Bone marrow aspirate smear:
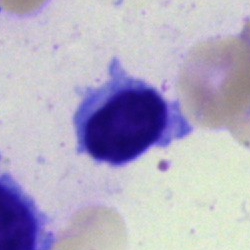Classification = lymphocyte.